Image size 250×250; bone marrow aspirate smear:
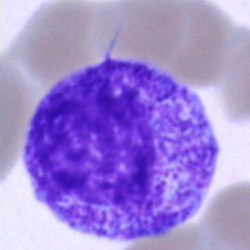 This is a progranulocyte.